Peripheral blood smear. 400×400 px. Romanowsky stain — 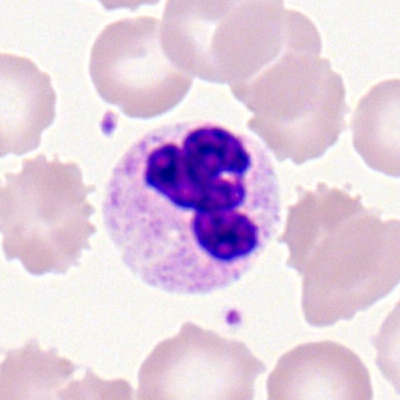

Q: What is shown here?
A: This is a segmented neutrophil.